Bone marrow smear · 250×250 px · field centered on one cell
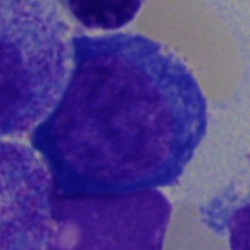
Normoblast.